40× oil immersion · bone marrow aspirate smear.
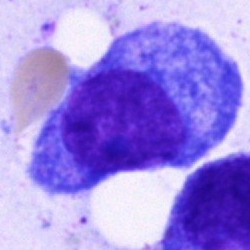Showing a promyelocyte.